Cropped around one cell; peripheral blood smear: 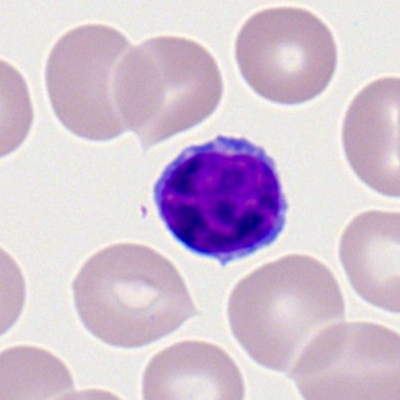Specimen: peripheral blood film.
Morphological class: typical lymphocyte.
Lineage: lymphoid.